Bone marrow aspirate smear:
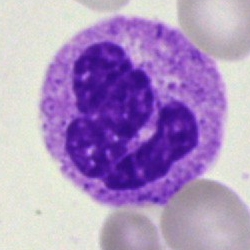
Morphology — polymorphonuclear neutrophil.